Bone marrow smear; single-cell crop — 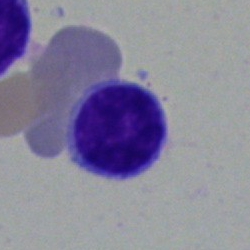

The morphological class is lymphocyte.